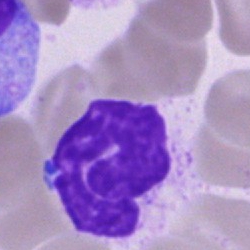

Impression — artifact.